Bone marrow aspirate smear · brightfield, 40× oil-immersion objective
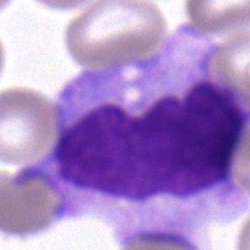Morphology — monocyte.